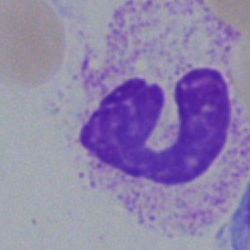
Specimen: bone marrow smear.
Cell type: artefact.